Bone marrow aspirate smear.
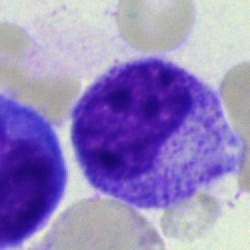

Morphological class = myelocyte.